Bone marrow smear. May-Grünwald-Giemsa stain. 250 by 250 pixels — 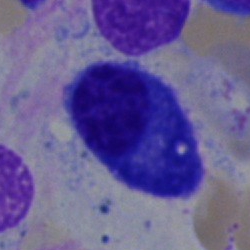

Impression — plasmacyte.